Bone marrow aspirate smear: 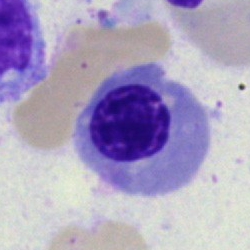
Q: What is the morphological classification of this cell?
A: Nucleated red blood cell.